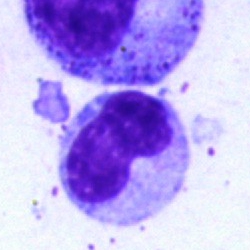

Q: Identify the cell.
A: It is a neutrophil (band).